Bone marrow aspirate smear
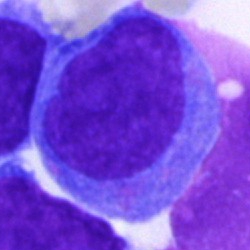

{"cell_type": "blast cell"}